40× objective, oil immersion. Bone marrow aspirate smear: 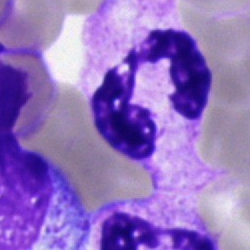

Impression — polymorphonuclear neutrophil.